Single-cell crop · bone marrow smear: 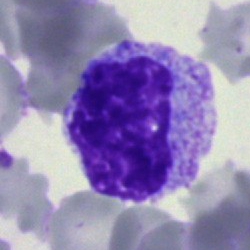 {"cell_type": "myelocyte", "lineage": "myeloid"}